Bone marrow smear — 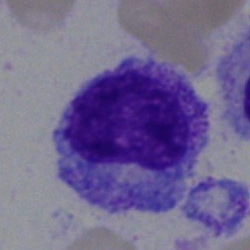

The cell shown is a metamyelocyte.